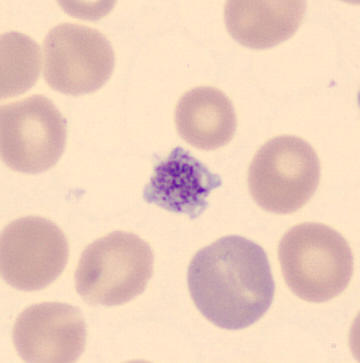
Platelet.

Acquisition: Peripheral blood smear.